Cell of interest centered in the field · bone marrow smear · brightfield microscopy, 40× oil immersion — 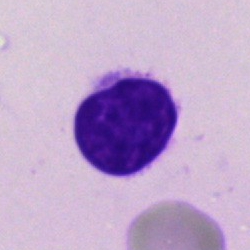
Specimen: bone marrow smear.
Classification: artifact.